Pappenheim-stained. Bone marrow aspirate smear. Brightfield microscopy, 40× oil immersion — 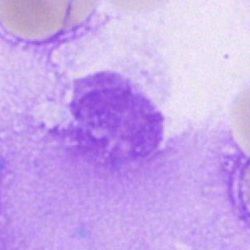Cell — artifact.